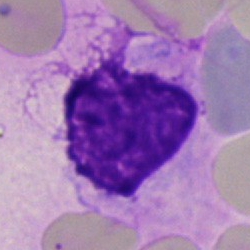{"cell_type": "artifact"}